Bone marrow smear; Pappenheim-stained: 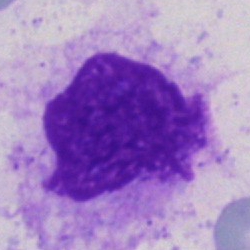
Specimen: bone marrow aspirate smear.
Cell type: artifact.